Bone marrow smear · May-Grünwald-Giemsa stain: 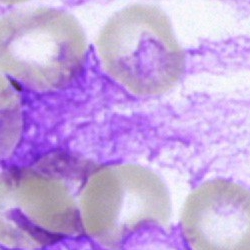 Morphological class — artifact.